Bone marrow aspirate smear.
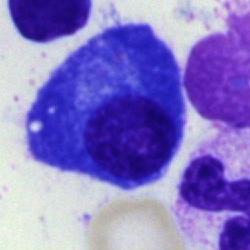 The classification is plasmacyte.